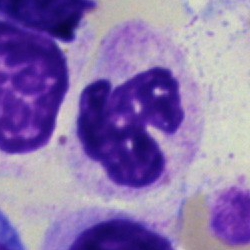
Classification: polymorphonuclear neutrophil.